40× oil immersion. Bone marrow smear: 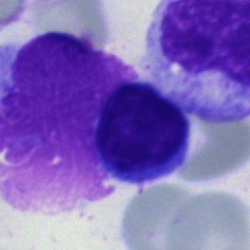

Impression → lymphocyte.